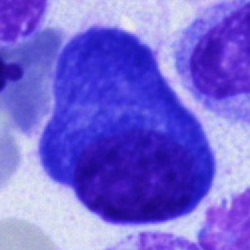Morphological class — plasmacyte.